Single-cell crop; bone marrow aspirate smear: 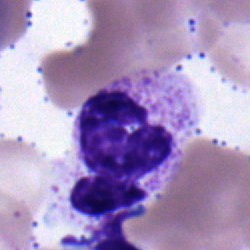
The cell is polymorphonuclear neutrophil.